Bone marrow aspirate smear.
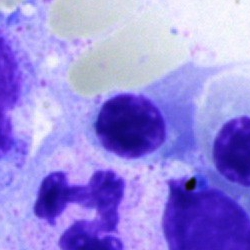Q: Identify the cell.
A: This is a normoblast.